Cell of interest centered in the field. Bone marrow smear. Brightfield, 40× oil-immersion objective — 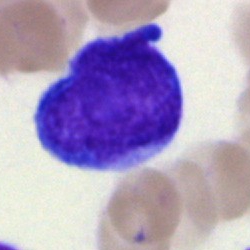 Specimen: bone marrow aspirate smear.
Morphological class: blast.